Pappenheim-stained. Bone marrow smear. Brightfield, 40× oil-immersion objective.
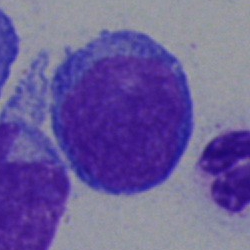

Cell type = progranulocyte.